Brightfield, 40× oil-immersion objective. Bone marrow aspirate smear: 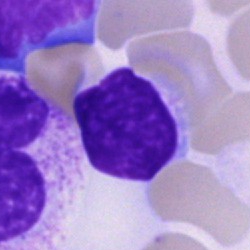

Specimen: bone marrow aspirate smear.
Classification: artifact.